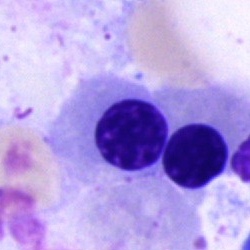

Q: Identify the cell.
A: An erythroblast.